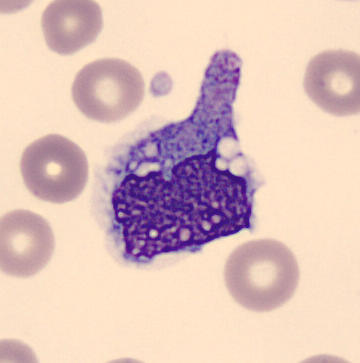
Q: What is this?
A: Monocyte.